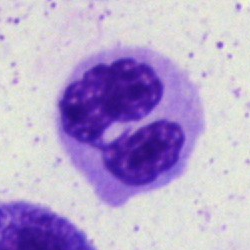 Bone marrow aspirate smear, cell at the center — polymorphonuclear neutrophil.